Brightfield, 40× oil-immersion objective. Bone marrow smear. Pappenheim-stained: 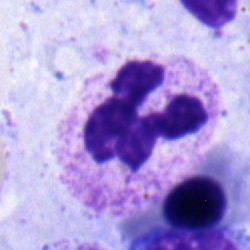 Morphology — neutrophil (segmented).